Bone marrow smear. MGG-stained. Image size 250×250.
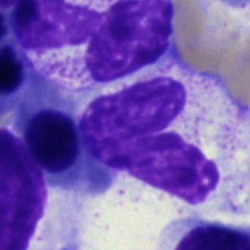Classification: band neutrophil.